Bone marrow aspirate smear — 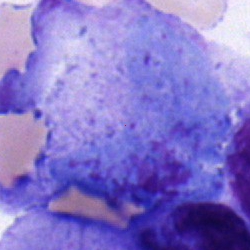Blast.